40× oil immersion. Bone marrow aspirate smear. MGG-stained
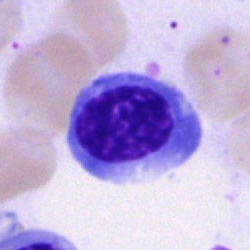
Cell type — nucleated red cell.